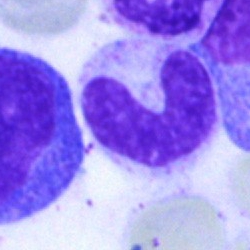

Classification = band neutrophil.